MGG-stained. Bone marrow aspirate smear. 250×250:
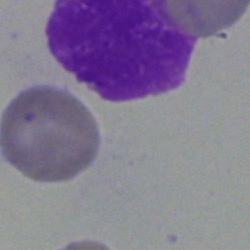
Specimen: bone marrow aspirate smear.
Morphological class: artifact.